Bone marrow smear:
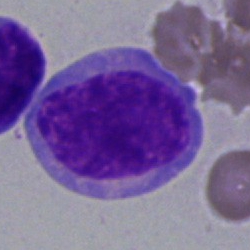
Cell type = blast.